Bone marrow smear
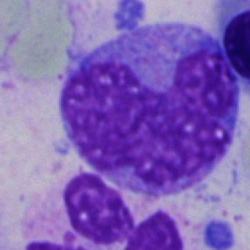Q: What type of cell is this?
A: Monocyte.